Bone marrow smear: 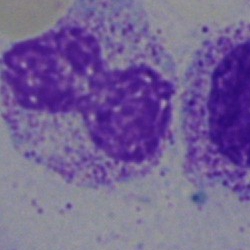Specimen: bone marrow smear.
Classification: artefact.